Single-cell crop. Bone marrow smear. Pappenheim-stained.
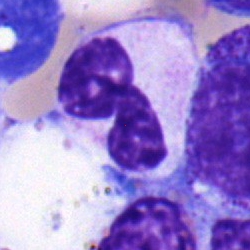

Morphology — polymorphonuclear neutrophil.